Bone marrow smear
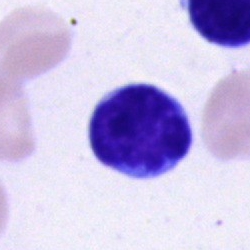

Cell type: lymphocyte.